Bone marrow smear:
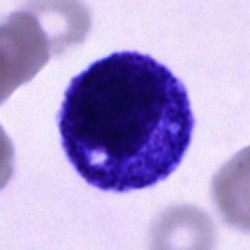Cell type: promyelocyte.